Bone marrow smear · 250 by 250 pixels: 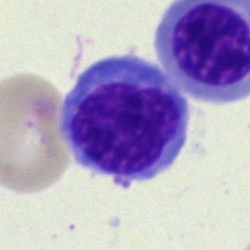 Normoblast.